Bone marrow aspirate smear
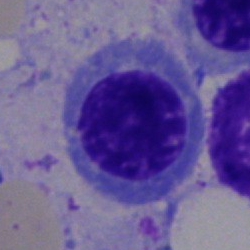 The classification is nucleated red cell.